Brightfield microscopy, 40× oil immersion · bone marrow smear: 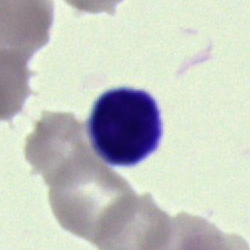 A lymphocyte.